250 by 250 pixels · bone marrow aspirate smear · brightfield, 40× oil-immersion objective — 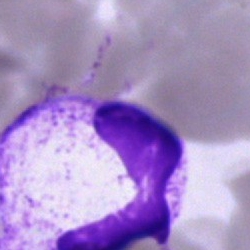

Morphology consistent with a neutrophil (segmented).